Bone marrow smear · brightfield, 40× oil-immersion objective · 250 by 250 pixels:
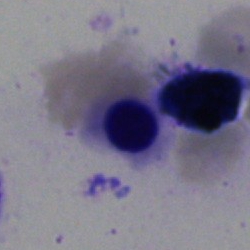 Classification = nucleated red cell.